Brightfield microscopy, 40× oil immersion; bone marrow smear — 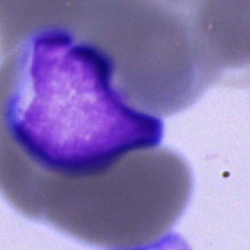 An unidentifiable cell.